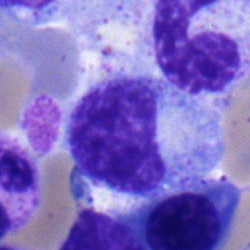 Q: What is shown here?
A: This is a metamyelocyte.